Brightfield microscopy, 40× oil immersion. Bone marrow aspirate smear:
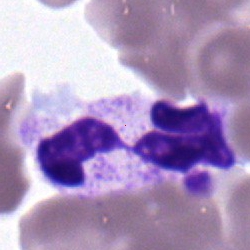Morphological class — polymorphonuclear neutrophil.